Bone marrow aspirate smear: 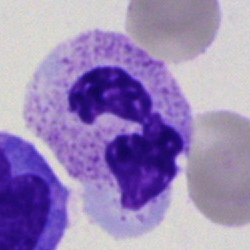Classification: neutrophil (segmented).